Bone marrow smear; May-Grünwald-Giemsa stain
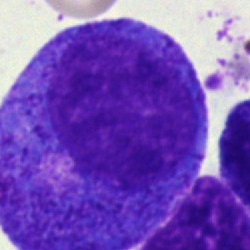 Specimen: bone marrow smear.
Morphological class: progranulocyte.
Lineage: myeloid.